Bone marrow smear.
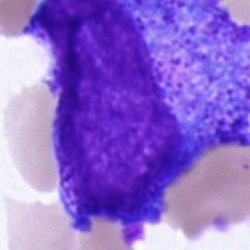
Q: What is shown here?
A: Progranulocyte.